Bone marrow aspirate smear — 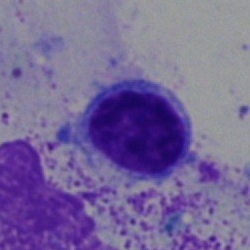 Q: What is shown here?
A: It is a lymphocyte.